Bone marrow aspirate smear:
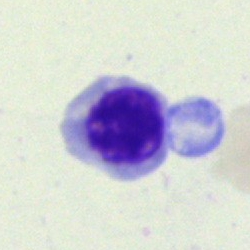

{"cell_type": "nucleated red blood cell", "lineage": "erythroid"}